Brightfield microscopy, 40× oil immersion; bone marrow aspirate smear: 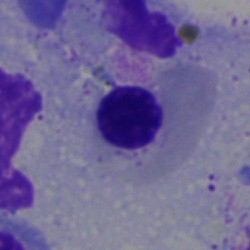Cell type — nucleated red blood cell.